Bone marrow smear: 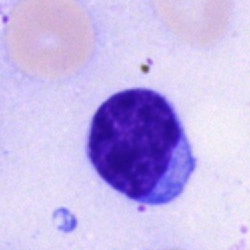A lymphocyte.